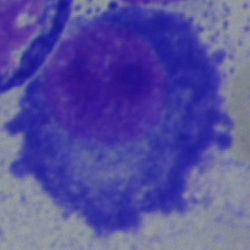
Bone marrow smear showing a plasmacyte.